Bone marrow aspirate smear: 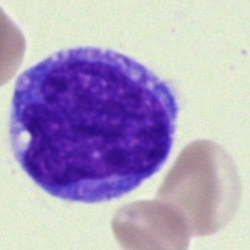 Q: Which cell type is shown here?
A: It is a monocyte.